Bone marrow smear: 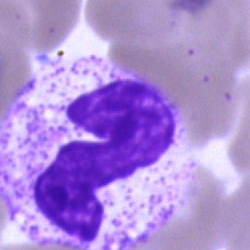
Band neutrophil.